Bone marrow smear — 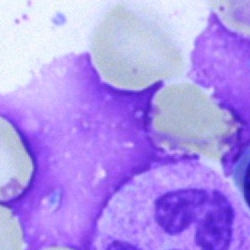 Artefact.